Peripheral blood smear · Romanowsky-stained:
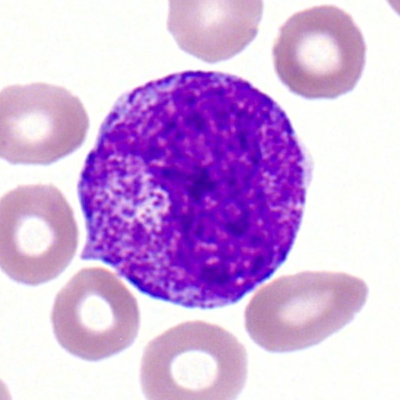 Showing a myelocyte.